Bone marrow aspirate smear: 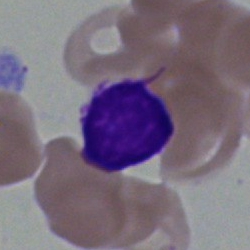 Showing a lymphocyte.